Image size 250×250; 40× oil immersion; bone marrow smear.
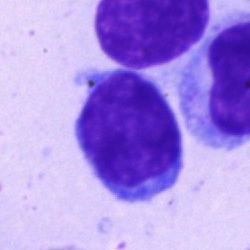

Classification = lymphocyte.